Single-cell crop · bone marrow aspirate smear — 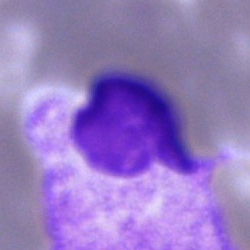
An unidentifiable cell.